Bone marrow smear — 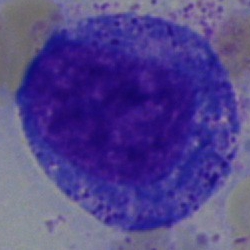 The cell shown is a progranulocyte.